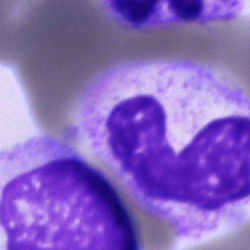
Specimen: bone marrow aspirate smear.
Classification: unidentifiable cell.